Bone marrow smear — 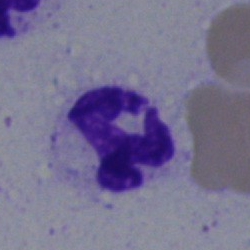 Cell type = polymorphonuclear neutrophil.